Bone marrow smear:
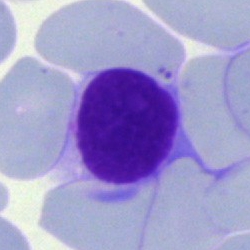
Cell = lymphocyte.